Bone marrow smear
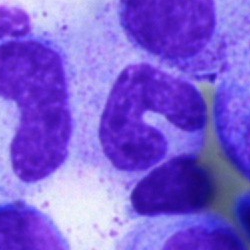 Stab cell.